Bone marrow aspirate smear.
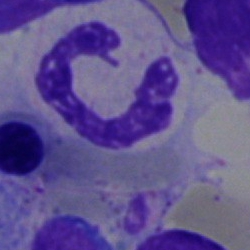
Impression → neutrophil (segmented).